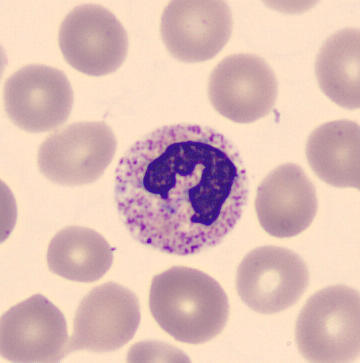

Cell = band neutrophil.